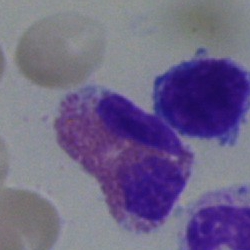

Morphology — eosinophilic granulocyte.